Bone marrow aspirate smear. 250 by 250 pixels
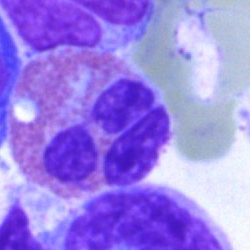Morphological class = eosinophilic granulocyte.